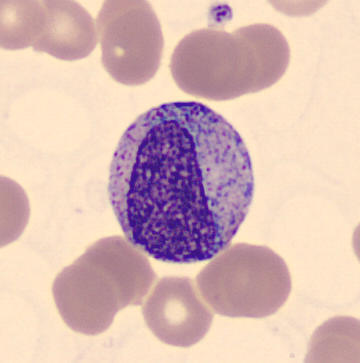A myelocyte on a peripheral blood smear.